Peripheral blood smear.
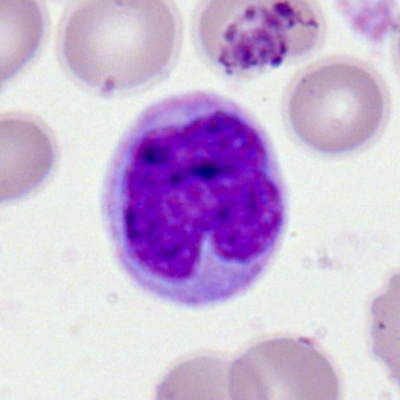

Q: What cell is this?
A: A monocyte.